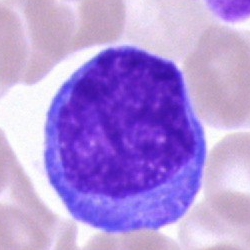Specimen: bone marrow smear.
Cell type: unidentifiable cell.